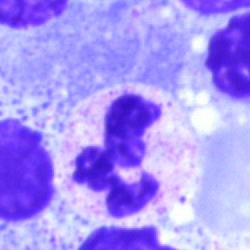

Segmented neutrophil.